Bone marrow aspirate smear: 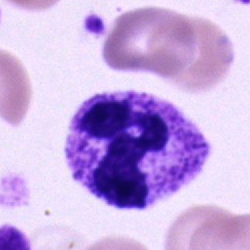 The cell shown is a neutrophil (segmented).